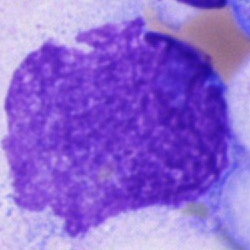

An artefact on a bone marrow smear.